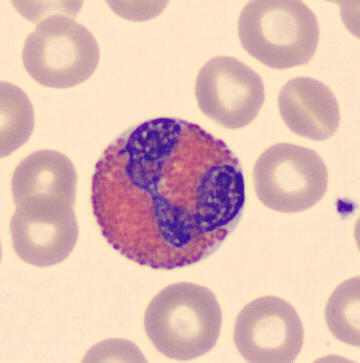
Image: Peripheral blood film; cropped around one cell.
{"cell_type": "eosinophil", "lineage": "myeloid"}